Bone marrow aspirate smear · May-Grünwald-Giemsa/Pappenheim stain: 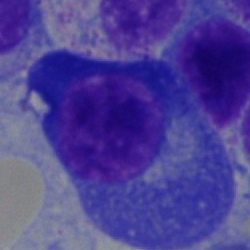Q: What cell is this?
A: A plasma cell.